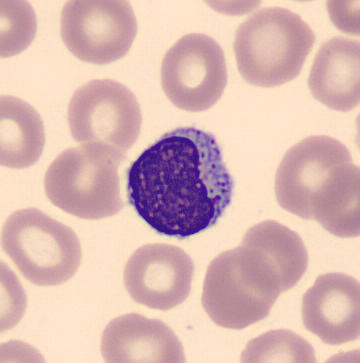

Q: Which cell type is shown here?
A: Lymphocyte.